Bone marrow smear:
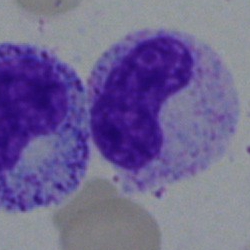

Morphological class: neutrophil (band).